Bone marrow aspirate smear — 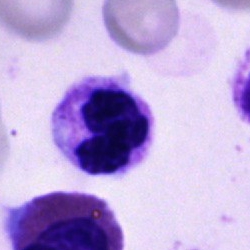

Specimen: bone marrow aspirate smear.
Morphological class: polymorphonuclear neutrophil.